Bone marrow smear
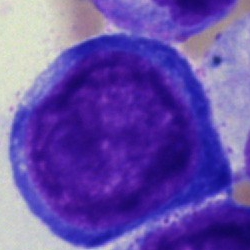
Q: What cell is this?
A: This is a pronormoblast.